Single-cell crop; bone marrow aspirate smear: 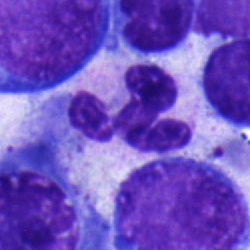 Specimen: bone marrow aspirate smear.
Morphological class: polymorphonuclear neutrophil.